Bone marrow aspirate smear — 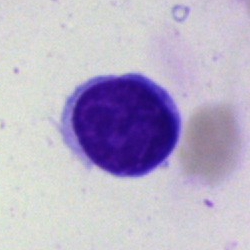

Morphology consistent with a lymphocyte.